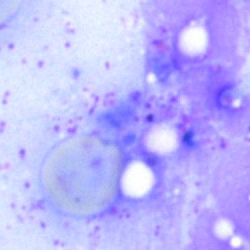
Morphology → artefact.